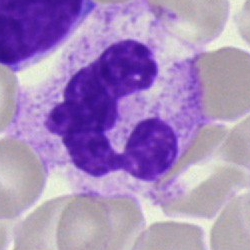
Bone marrow smear showing a polymorphonuclear neutrophil.